Peripheral blood smear — 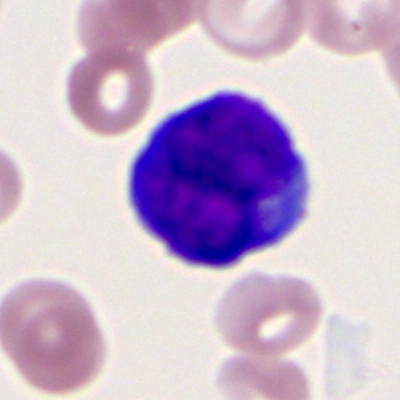

Showing a bilobed promyelocyte.